Brightfield microscopy, 40× oil immersion; image size 250×250; bone marrow smear:
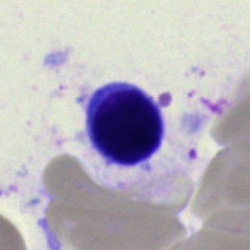

Specimen: bone marrow aspirate smear.
Morphological class: lymphocyte.
Lineage: lymphoid.